Bone marrow smear
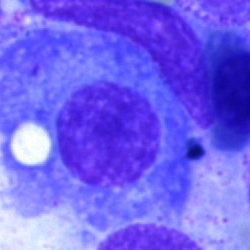Morphology consistent with a plasma cell.